Cell of interest centered in the field · bone marrow smear · brightfield, 40× oil-immersion objective.
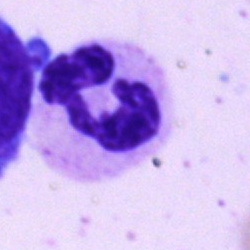 Specimen: bone marrow aspirate smear.
Morphological class: neutrophil (segmented).